Bone marrow smear: 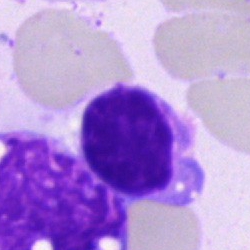 {"cell_type": "lymphocyte", "lineage": "lymphoid"}